Bone marrow aspirate smear — 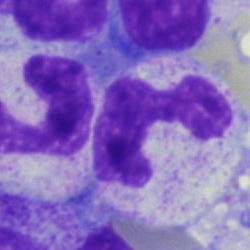Classification: band neutrophil.